Image size 400×400 · peripheral blood smear · cell of interest centered in the field — 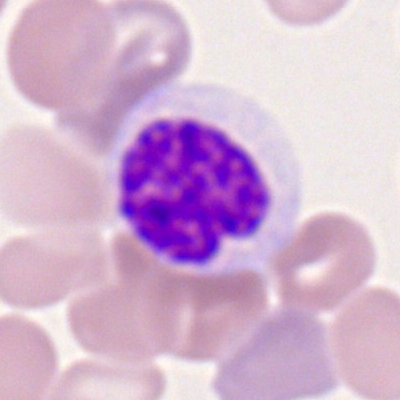
Q: What is shown here?
A: A band-form neutrophil.